250×250 px; 40× objective, oil immersion; bone marrow smear.
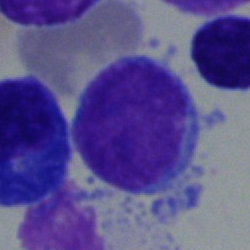 Specimen: bone marrow smear.
Cell type: blast cell.